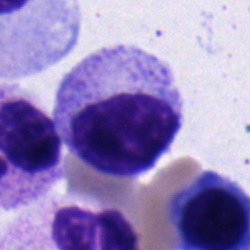
Cell at the center identified as a myelocyte.